Bone marrow aspirate smear — 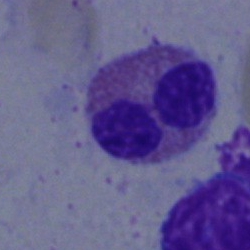

Q: Identify the cell.
A: This is an eosinophilic granulocyte.